Bone marrow smear — 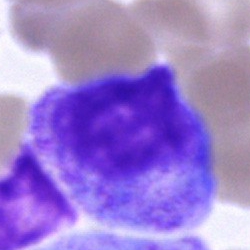
Cell type = progranulocyte.